Bone marrow aspirate smear; May-Grünwald-Giemsa stain — 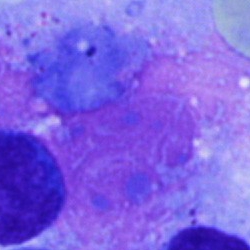 Morphological class — artefact.